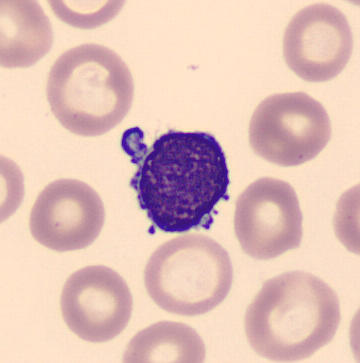 A lymphocyte.